Cropped around one cell; 250×250 px; bone marrow aspirate smear
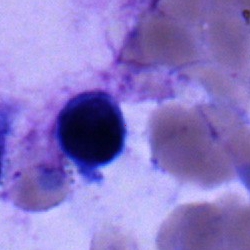 This is a lymphocyte.